Peripheral blood film:
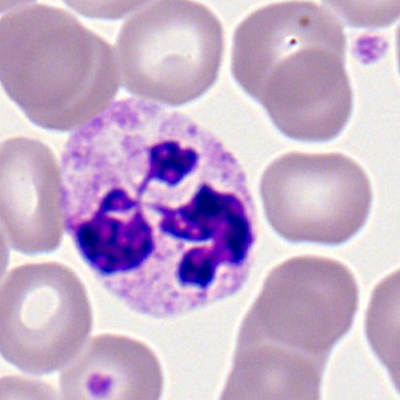

Morphology consistent with a neutrophil (segmented).